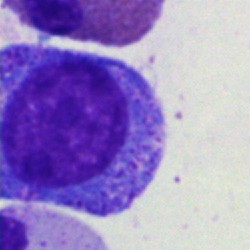Bone marrow smear showing a promyelocyte.